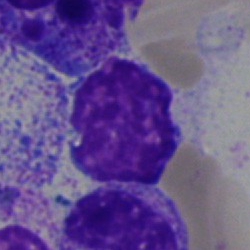 Bone marrow aspirate smear, cell at the center — artifact.